Bone marrow smear
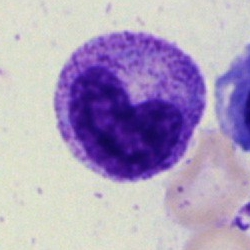 A metamyelocyte.